Bone marrow smear.
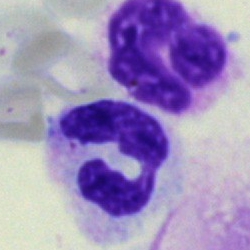

{"cell_type": "segmented neutrophil"}